Bone marrow smear. Field centered on one cell
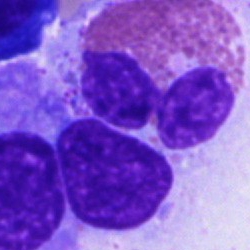

{"cell_type": "eosinophilic granulocyte", "lineage": "myeloid"}